Peripheral blood film.
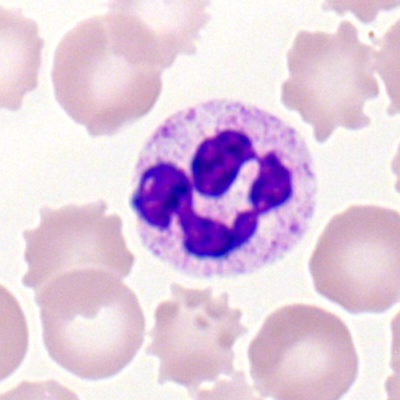
Showing a segmented neutrophil.